Bone marrow aspirate smear:
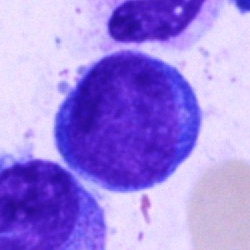

Impression → pronormoblast.